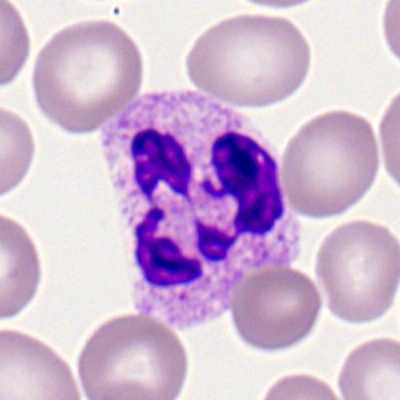

Impression → polymorphonuclear neutrophil.